Bone marrow aspirate smear — 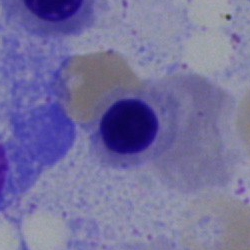

Morphology — nucleated red blood cell.